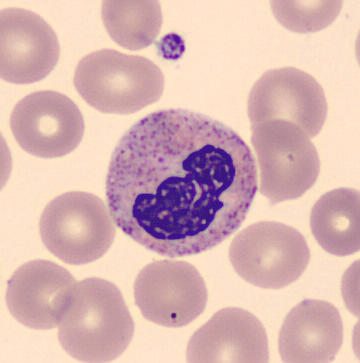

Preparation: Peripheral blood film · MGG stain.
The morphological class is polymorphonuclear neutrophil.